Peripheral blood film. Cell of interest centered in the field: 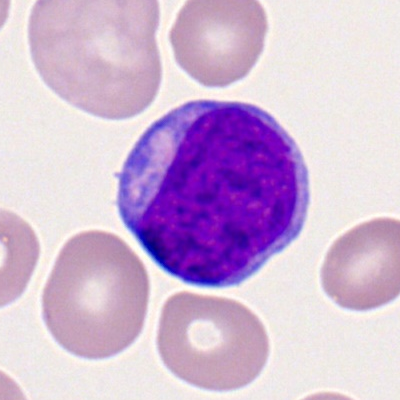

A myeloblast.